Brightfield, 40× oil-immersion objective · image size 250×250 · bone marrow aspirate smear:
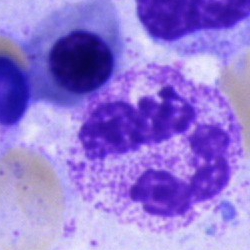
Q: What is the morphological classification of this cell?
A: It is a segmented neutrophil.